Bone marrow aspirate smear — 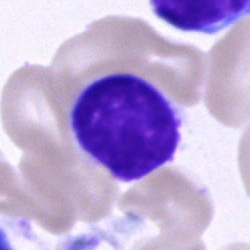Specimen: bone marrow aspirate smear.
Cell type: lymphocyte.
Lineage: lymphoid.